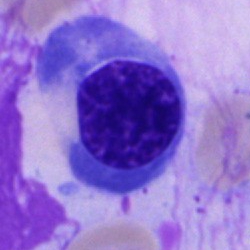 Single-cell crop from a bone marrow smear: nucleated red cell.